250×250 px. Bone marrow aspirate smear. Cell of interest centered in the field — 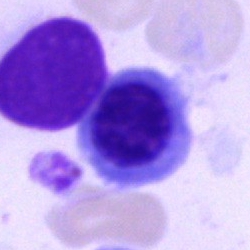 Classification — erythroblast.